Bone marrow aspirate smear
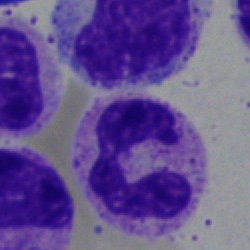
Q: What is shown here?
A: A neutrophil (segmented).